Single-cell crop. Bone marrow smear:
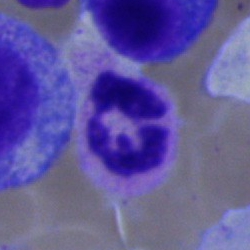

Impression → segmented neutrophil.